Bone marrow aspirate smear: 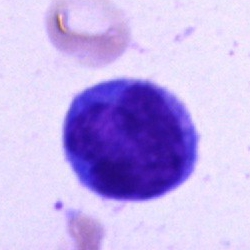 {"cell_type": "monocyte", "lineage": "myeloid"}